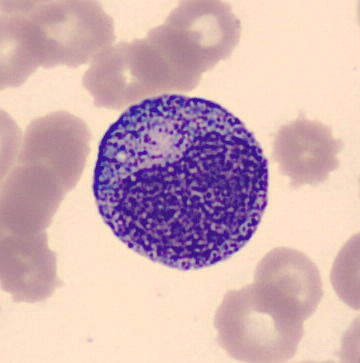A myelocyte on a peripheral blood smear.